250 by 250 pixels · bone marrow aspirate smear.
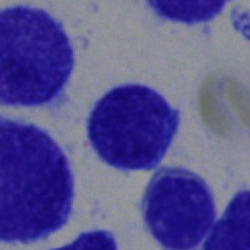Lymphocyte.